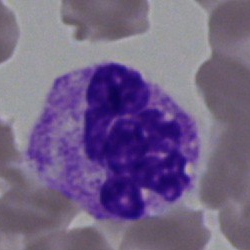Cell at the center identified as a polymorphonuclear neutrophil.